Peripheral blood smear — 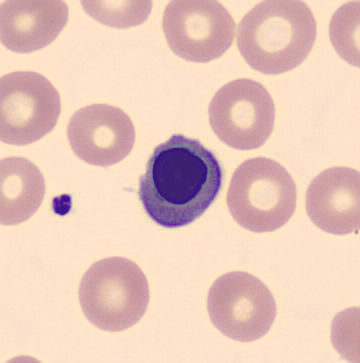

Cell type: normoblast.